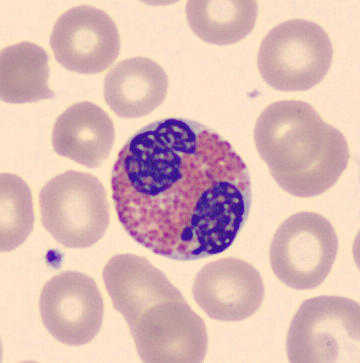Image: Peripheral blood smear. May-Grünwald-Giemsa-stained.
The cell shown is an eosinophil.